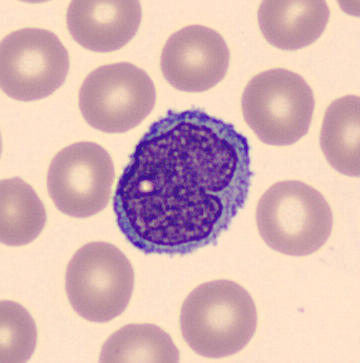Specimen: peripheral blood film.
Cell: monocyte.
Lineage: myeloid.